Cropped around one cell · brightfield, 40× oil-immersion objective · bone marrow smear
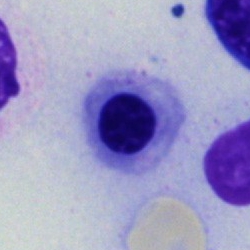

Showing a nucleated red cell.